Bone marrow smear.
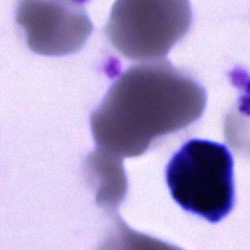 Unidentifiable cell.